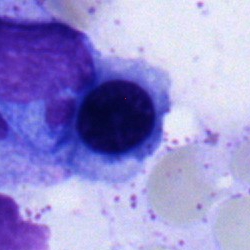A normoblast on a bone marrow smear.